Bone marrow smear: 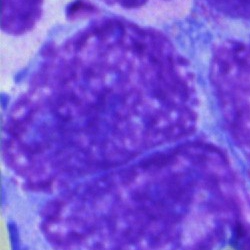This is an artifact.